Single-cell crop · peripheral blood smear · 100× oil immersion, 14.14 px/µm — 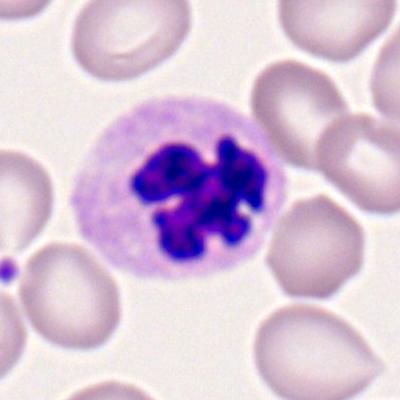
Morphology consistent with a polymorphonuclear neutrophil.